Bone marrow smear: 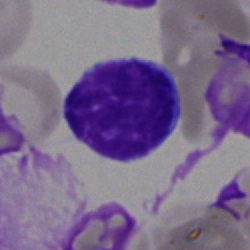
Impression → lymphocyte.